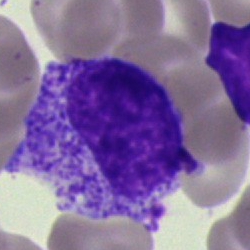Morphological class: myelocyte.